Bone marrow smear.
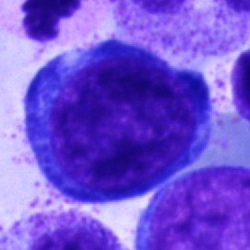
Morphological class — pronormoblast.